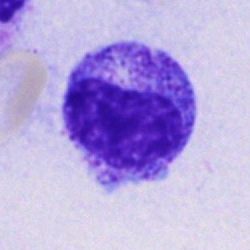
Impression — myelocyte.